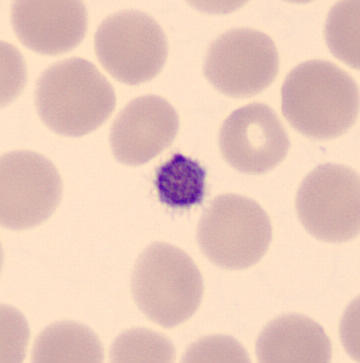 Morphology consistent with a platelet.
Imaged on a CellaVision DM96 analyser; 360 by 363 pixels; peripheral blood film.